Pappenheim-stained; bone marrow smear.
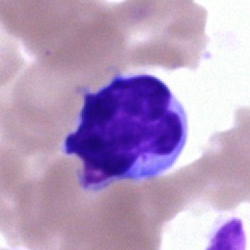

The cell shown is a lymphocyte.